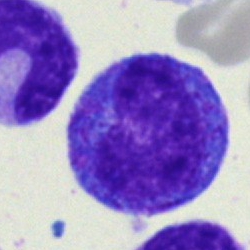 Progranulocyte.